Single-cell crop. May-Grünwald-Giemsa/Pappenheim stain. Bone marrow smear
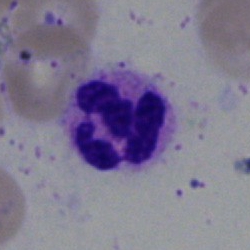 Q: What is the morphological classification of this cell?
A: A neutrophil (segmented).